Bone marrow smear
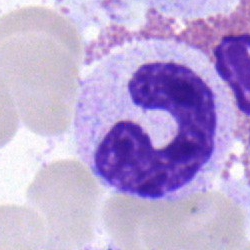 Q: What cell is this?
A: This is a stab cell.